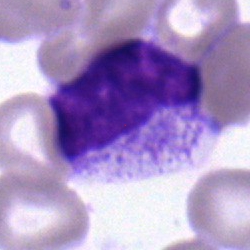Single-cell crop from a bone marrow smear: metamyelocyte.